400 by 400 pixels. Cropped around one cell. Peripheral blood smear — 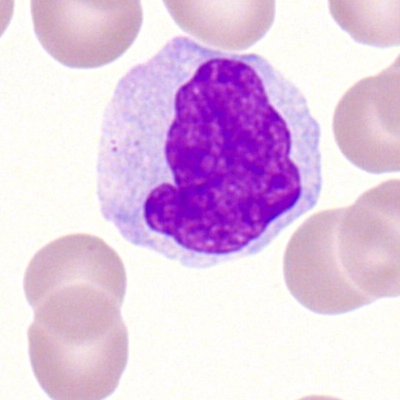 Cell type: monocyte.